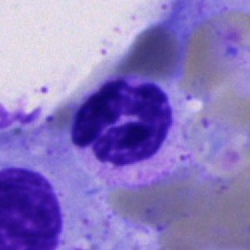 {"cell_type": "segmented neutrophil", "lineage": "myeloid"}